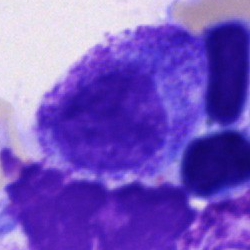
Q: Which cell type is shown here?
A: It is a progranulocyte.